Bone marrow aspirate smear · field centered on one cell · MGG-stained:
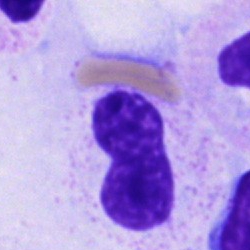 Showing an unidentifiable cell.